Bone marrow smear
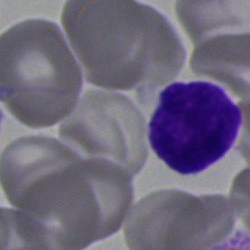Specimen: bone marrow smear.
Classification: lymphocyte.